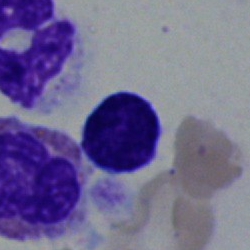 {"cell_type": "lymphocyte", "lineage": "lymphoid"}